Field centered on one cell. Bone marrow smear
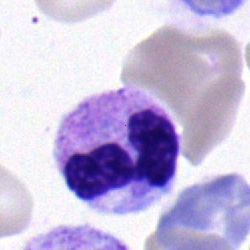

Q: What cell is this?
A: This is a polymorphonuclear neutrophil.